Field centered on one cell; bone marrow smear:
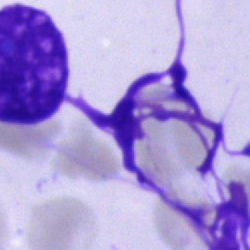This is an artifact.